Peripheral blood smear
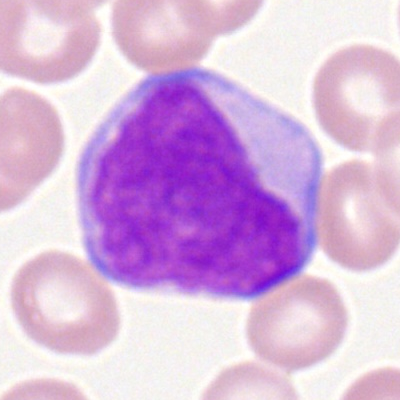
Impression — myeloid blast.